Peripheral blood smear
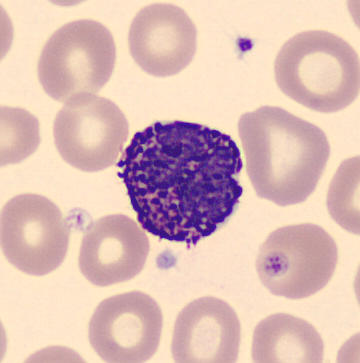Identified as a basophil.